Bone marrow aspirate smear · MGG-stained: 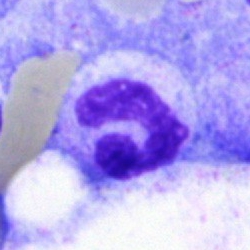 Cell at the center identified as a segmented neutrophil.